Peripheral blood smear. Romanowsky-stained. 400×400 px — 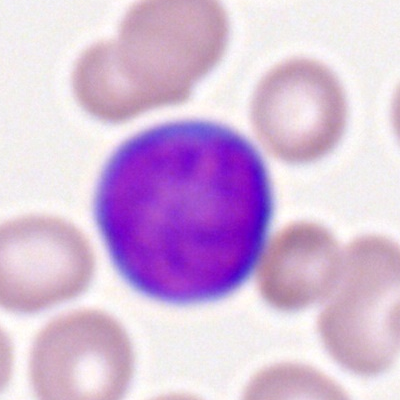 This is a myeloblast.